40× oil immersion. Bone marrow aspirate smear. Image size 250×250: 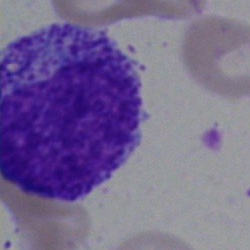 Morphology → progranulocyte.